Bone marrow smear:
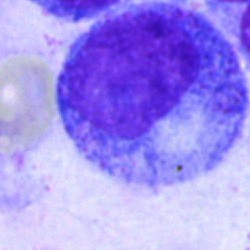

Promyelocyte.